Bone marrow aspirate smear:
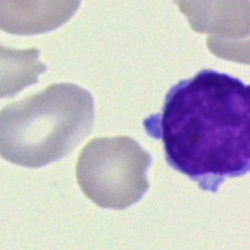 Classification — lymphocyte.